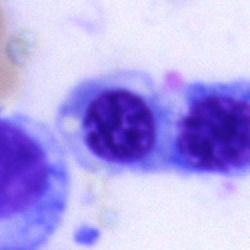

Classification: nucleated red cell.